Bone marrow aspirate smear
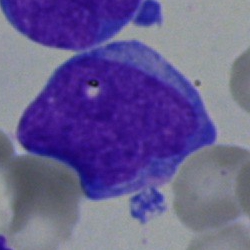Morphological class — blast.